Bone marrow aspirate smear:
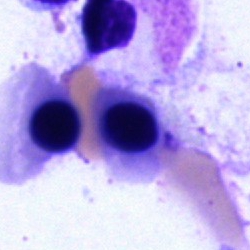 Classification — normoblast.